Bone marrow smear: 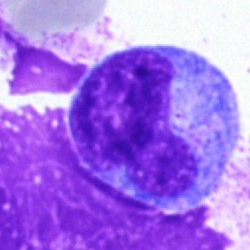

A monocyte.